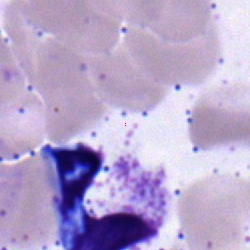

The cell type is lymphocyte.